May-Grünwald-Giemsa/Pappenheim stain; bone marrow smear
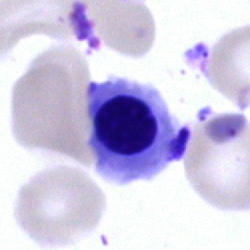 Cell: nucleated red cell.